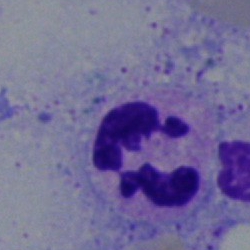 Specimen: bone marrow aspirate smear.
Cell type: polymorphonuclear neutrophil.
Lineage: myeloid.